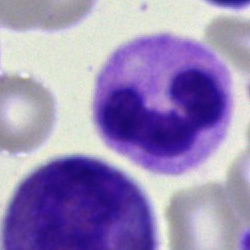 Showing a neutrophil (segmented).